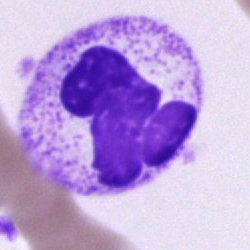

Q: What cell is this?
A: Polymorphonuclear neutrophil.